Romanowsky stain · peripheral blood smear: 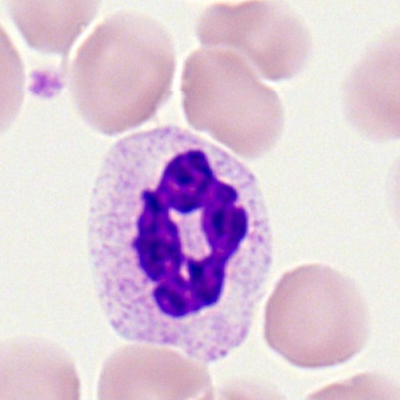
Specimen: peripheral blood film.
Cell type: polymorphonuclear neutrophil.
Lineage: myeloid.